Bone marrow smear; 250 by 250 pixels — 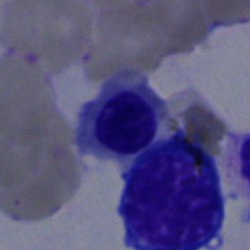This is a normoblast.